Bone marrow smear.
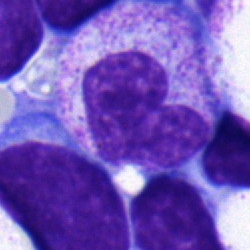Q: What type of cell is this?
A: It is a band-form neutrophil.